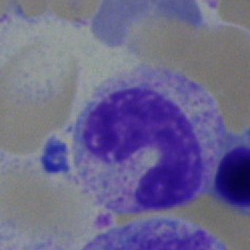

Stab cell.